Peripheral blood smear.
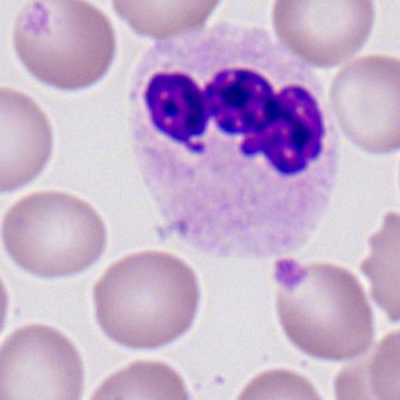 Specimen: peripheral blood film.
Classification: polymorphonuclear neutrophil.
Lineage: myeloid.